250×250. Bone marrow smear.
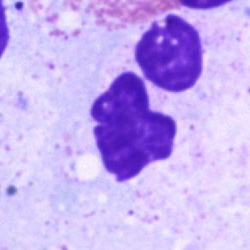
This is an artifact.